Bone marrow aspirate smear.
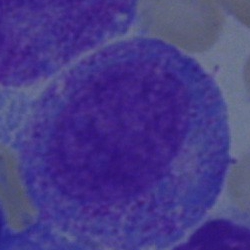Cell: promyelocyte.